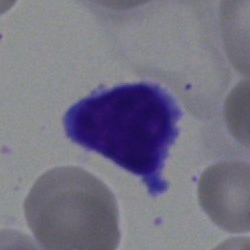Cell: lymphocyte.